Bone marrow aspirate smear · 250×250 · cell of interest centered in the field.
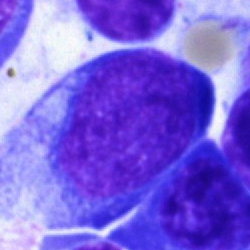 Morphology → blast.